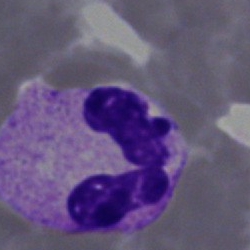

A segmented neutrophil.